Bone marrow smear · May-Grünwald-Giemsa/Pappenheim stain: 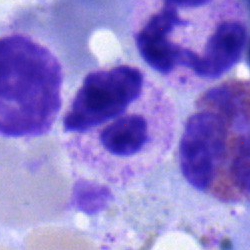 Morphology consistent with a polymorphonuclear neutrophil.